Bone marrow aspirate smear; cropped around one cell
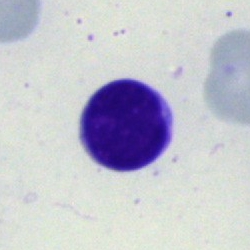Morphological class = lymphocyte.